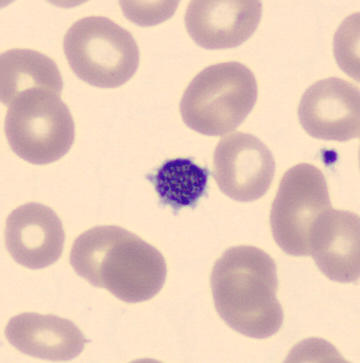

Peripheral blood smear showing a thrombocyte.